Bone marrow aspirate smear.
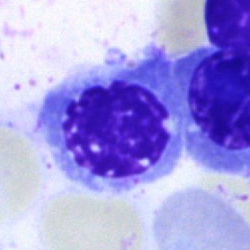Cell type: normoblast.